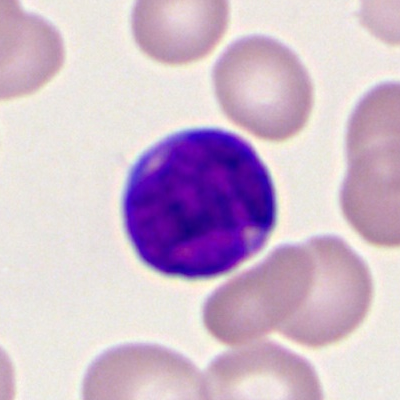 Classification: myeloblast.